May-Grünwald-Giemsa stain; bone marrow smear:
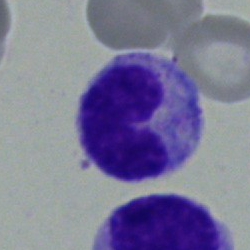
Q: Identify the cell.
A: It is a monocyte.